100× objective, oil immersion · cell of interest centered in the field · peripheral blood smear.
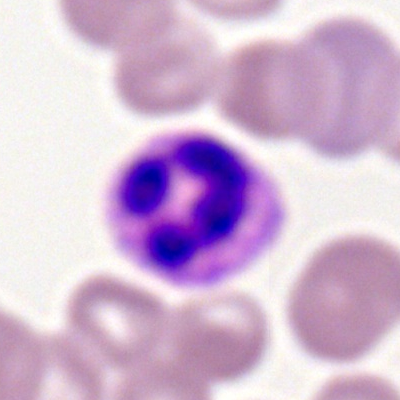
Cell at the center identified as a polymorphonuclear neutrophil.